May-Grünwald-Giemsa stain. Bone marrow aspirate smear
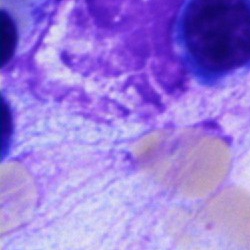
Q: What is shown here?
A: It is an artifact.